Peripheral blood film
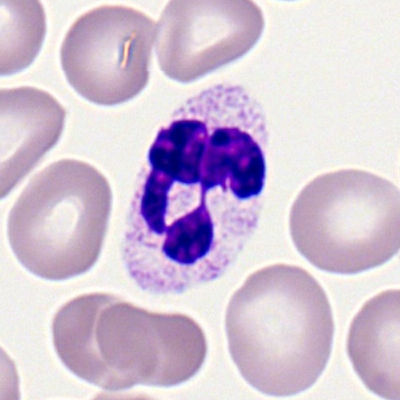

Cell: segmented neutrophil.